Cell of interest centered in the field · peripheral blood smear · 100× oil immersion, 14.14 px/µm.
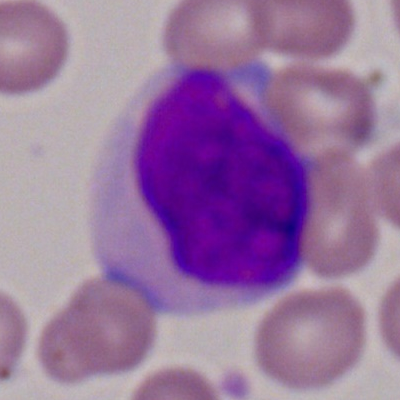
{"cell_type": "myeloblast", "lineage": "myeloid"}